Bone marrow smear:
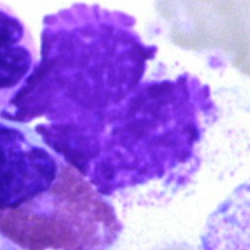 An artifact.